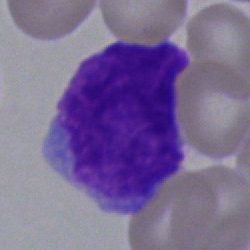Blast.